Bone marrow aspirate smear
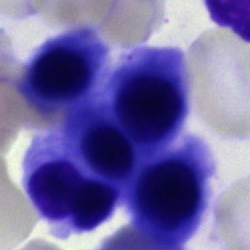

{"cell_type": "erythroblast", "lineage": "erythroid"}